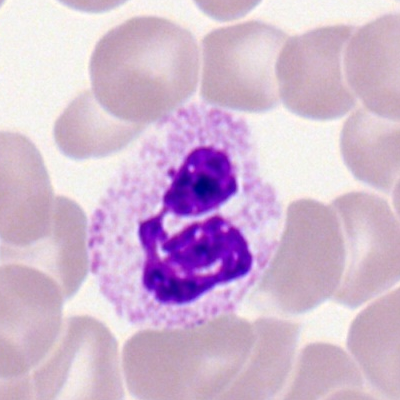
Classification: polymorphonuclear neutrophil.